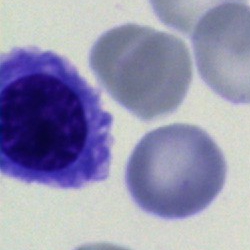 A normoblast on a bone marrow smear.